250 by 250 pixels · bone marrow smear
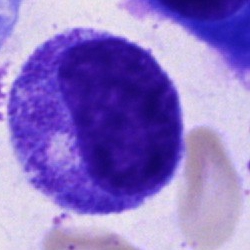 Morphology — promyelocyte.